Bone marrow aspirate smear
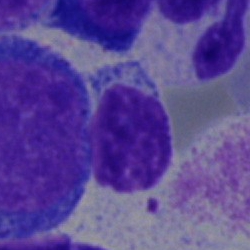

Morphological class — lymphocyte.